Bone marrow aspirate smear · 250×250 · single-cell crop: 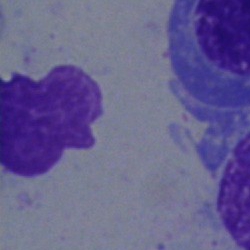
The classification is artifact.